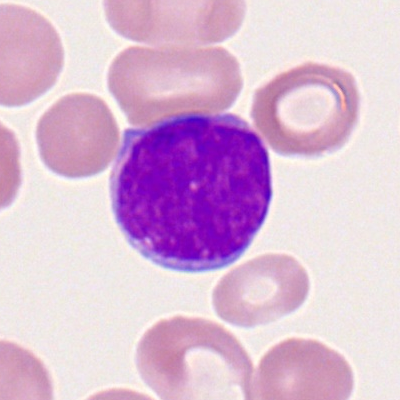 Single-cell crop from a peripheral blood smear: myeloid blast.